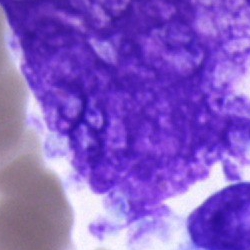
Cell type = artifact.